Peripheral blood smear — 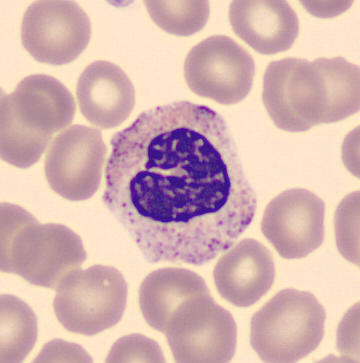 This is a band-form neutrophil.